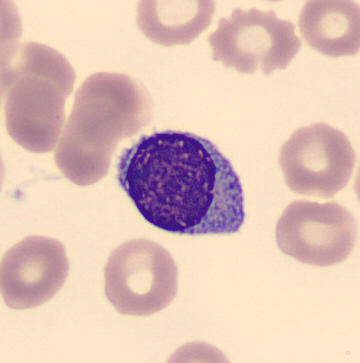Peripheral blood film.

Q: What is this?
A: It is a lymphocyte.